250×250 px. Bone marrow smear.
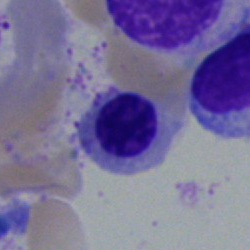

Cell type: erythroblast.